Bone marrow aspirate smear · single-cell crop:
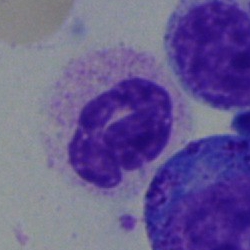 Q: What is the morphological classification of this cell?
A: It is a stab cell.